Cropped around one cell · bone marrow aspirate smear:
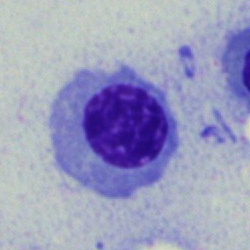

Morphology → erythroblast.